Image size 250×250 · bone marrow aspirate smear:
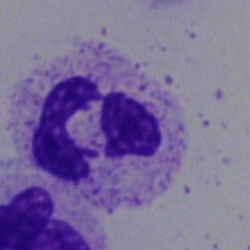{"cell_type": "segmented neutrophil", "lineage": "myeloid"}